MGG-stained. 40× objective, oil immersion. Bone marrow aspirate smear.
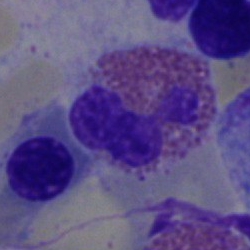 Cell type: eosinophil.